Field centered on one cell · bone marrow aspirate smear — 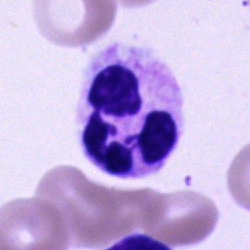
The morphological class is neutrophil (segmented).